Bone marrow aspirate smear:
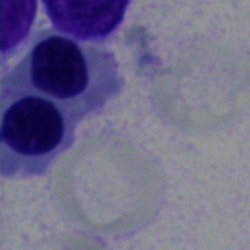
Specimen: bone marrow aspirate smear.
Classification: nucleated red cell.
Lineage: erythroid.